Single-cell crop · 40× oil immersion · bone marrow smear — 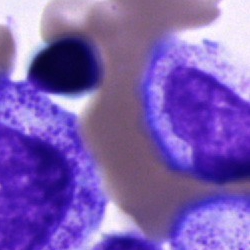
Morphological class — unidentifiable cell.